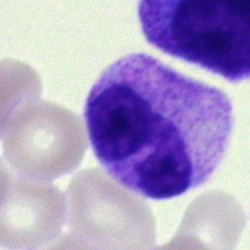
Bone marrow smear showing a monocyte.